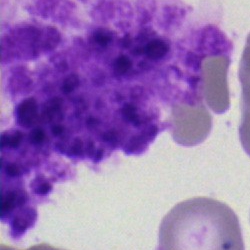 Morphological class — artefact.